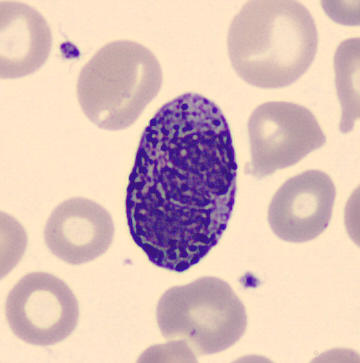Cell at the center identified as a basophilic granulocyte.
Preparation: Peripheral blood smear. May Grünwald-Giemsa stain. CellaVision DM96 digital cell image.